Bone marrow aspirate smear.
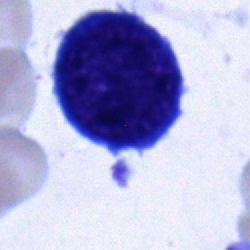
Morphology — normoblast.